Bone marrow aspirate smear: 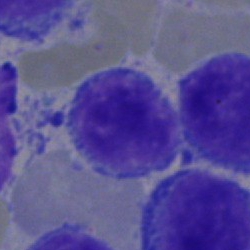Q: Which cell type is shown here?
A: A lymphocyte.